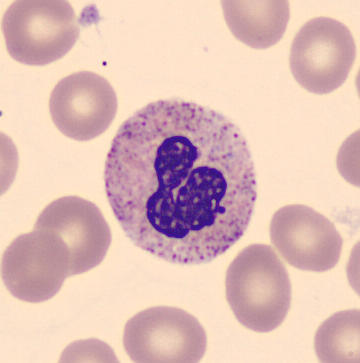
Image: Peripheral blood film.

Impression — segmented neutrophil.